Peripheral blood film — 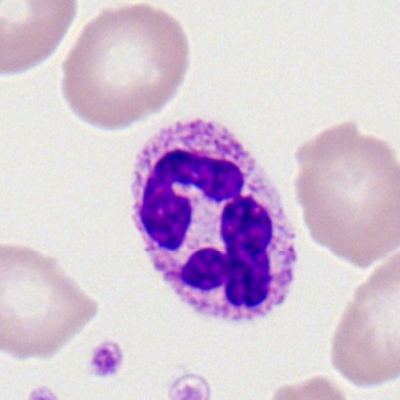Segmented neutrophil.